250×250 px · bone marrow aspirate smear.
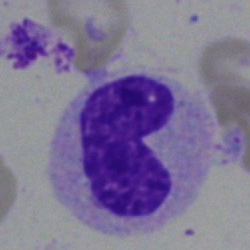

Morphological class — band neutrophil.